Field centered on one cell · bone marrow aspirate smear: 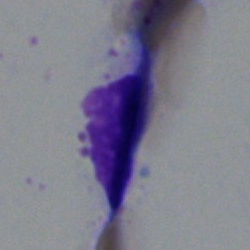

{"cell_type": "artefact"}